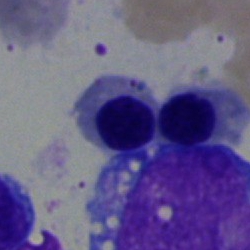Classification: nucleated red cell.